250×250 px · bone marrow smear — 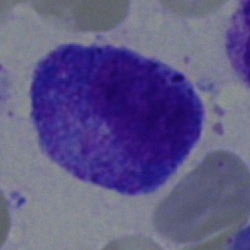 Specimen: bone marrow aspirate smear.
Cell type: promyelocyte.
Lineage: myeloid.